Cell of interest centered in the field. Bone marrow aspirate smear:
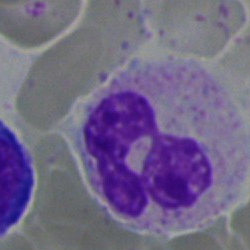 Classification = polymorphonuclear neutrophil.